Bone marrow aspirate smear
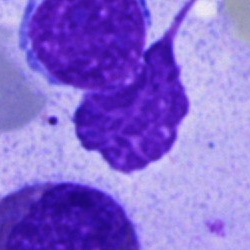

Cell type: artefact.